Bone marrow smear.
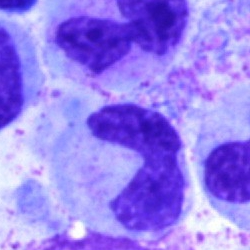

Neutrophil (band).